Bone marrow aspirate smear; brightfield, 40× oil-immersion objective — 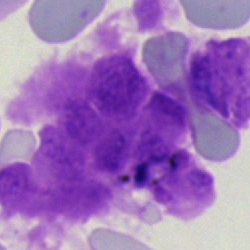

Cell type = artifact.